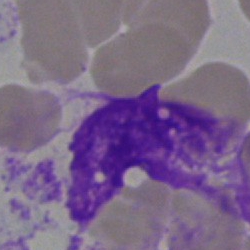

Morphology → artifact.